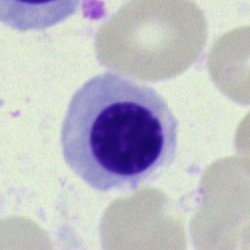Bone marrow smear showing a nucleated red cell.